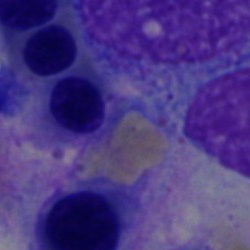
Q: What is shown here?
A: Artifact.